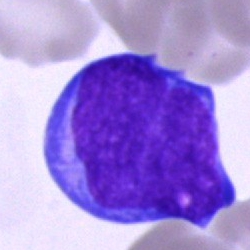
Bone marrow aspirate smear, cell at the center — blast cell.